Bone marrow smear · Pappenheim-stained:
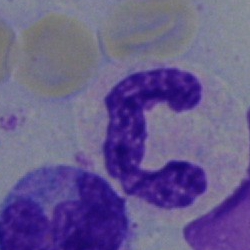 Showing a neutrophil (segmented).